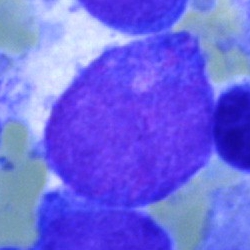Q: Which cell type is shown here?
A: This is a blast cell.